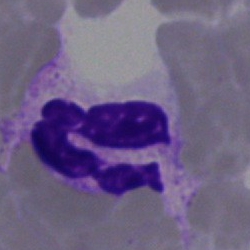

This is a polymorphonuclear neutrophil.